Cropped around one cell. Peripheral blood smear. 400×400 px — 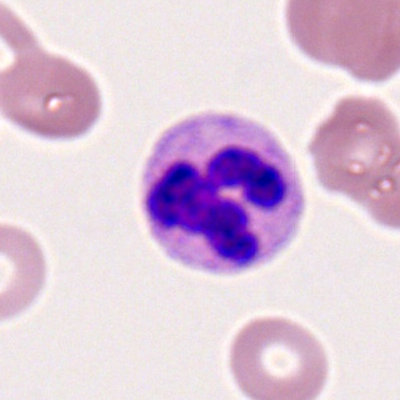Cell at the center identified as a polymorphonuclear neutrophil.